Bone marrow aspirate smear · cell of interest centered in the field · MGG-stained: 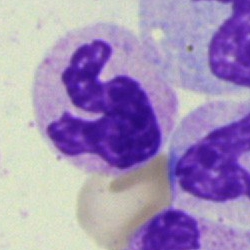

This is a segmented neutrophil.